Peripheral blood film: 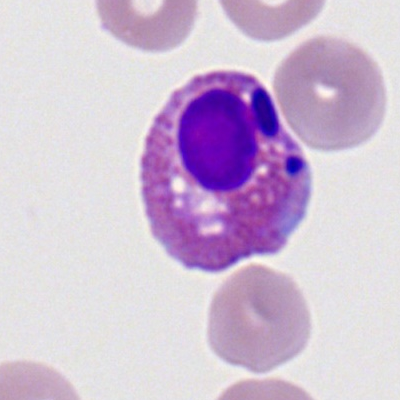Q: What type of cell is this?
A: This is an eosinophilic granulocyte.